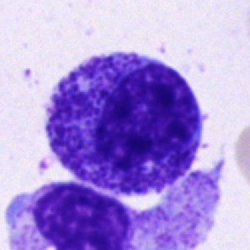 Q: What cell is this?
A: This is a promyelocyte.